May-Grünwald-Giemsa/Pappenheim stain · bone marrow smear:
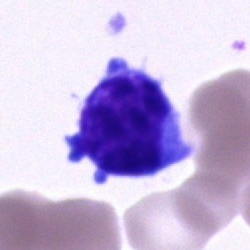
Morphology consistent with a blast cell.